Peripheral blood film; 100× oil immersion: 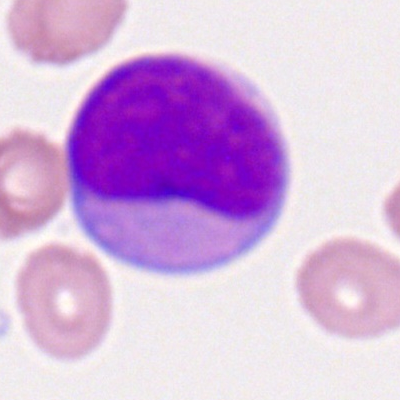 Impression — myeloblast.